Bone marrow smear; brightfield, 40× oil-immersion objective
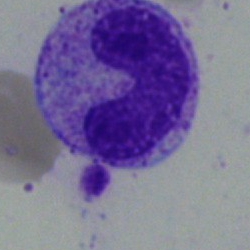

Cell = neutrophil (band).